Bone marrow smear · 250 by 250 pixels.
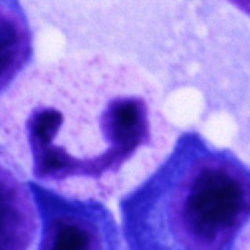

{"cell_type": "neutrophil (segmented)", "lineage": "myeloid"}